Bone marrow aspirate smear — 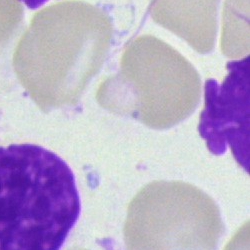Showing an artifact.